40× oil immersion; single-cell crop; bone marrow smear.
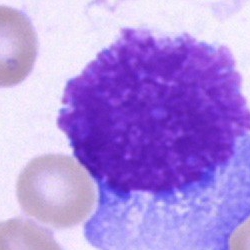
Q: What is shown here?
A: This is an artefact.